Bone marrow smear: 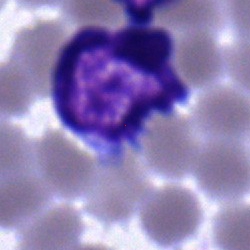 The morphological class is lymphocyte.